40× objective, oil immersion. Bone marrow smear:
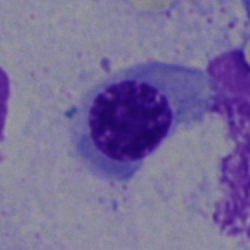Specimen: bone marrow smear.
Classification: nucleated red cell.
Lineage: erythroid.